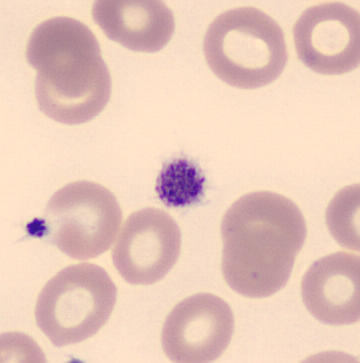Q: What is this?
A: It is a platelet. Preparation: Peripheral blood film.